Peripheral blood film — 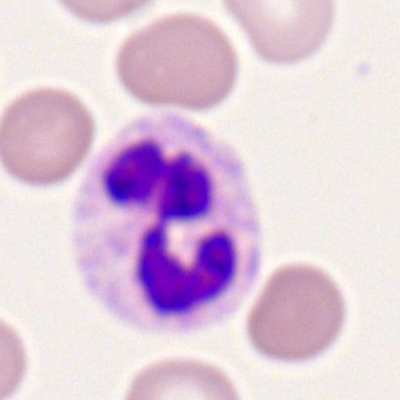

Specimen: peripheral blood smear.
Classification: neutrophil (segmented).
Lineage: myeloid.